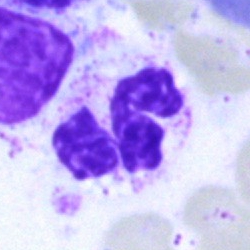 Bone marrow aspirate smear, cell at the center — segmented neutrophil.